Bone marrow smear:
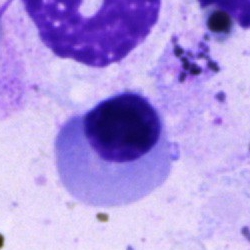Q: What is shown here?
A: This is an erythroblast.